Single-cell crop · 250×250 · bone marrow aspirate smear.
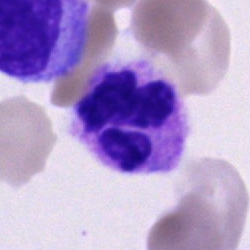

This is a neutrophil (segmented).